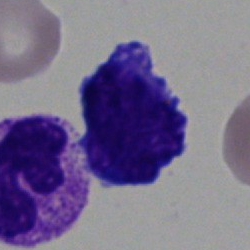
Blast.